Bone marrow smear
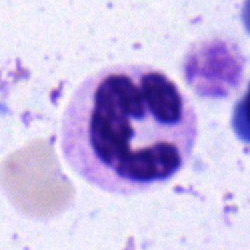

Classification: neutrophil (segmented).